250×250 px; bone marrow aspirate smear
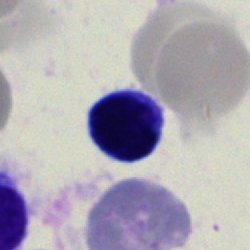Specimen: bone marrow aspirate smear.
Classification: lymphocyte.